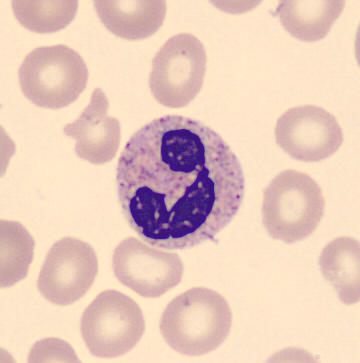

Segmented neutrophil.